Bone marrow aspirate smear — 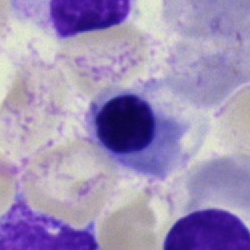
A nucleated red blood cell.